Single-cell crop; bone marrow smear; Pappenheim-stained — 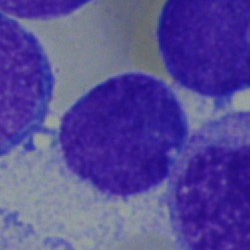
Morphological class: lymphocyte.